Bone marrow smear: 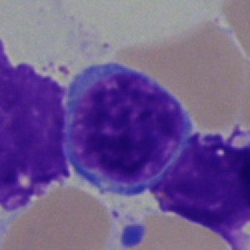The cell shown is a lymphocyte.